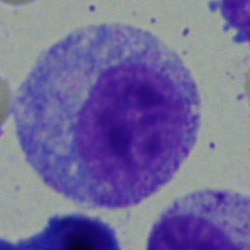
A myelocyte.